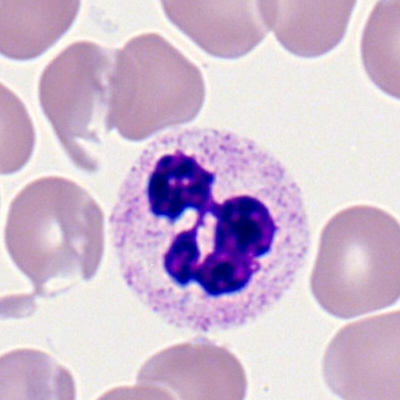Cell: neutrophil (segmented).